Bone marrow aspirate smear · brightfield, 40× oil-immersion objective — 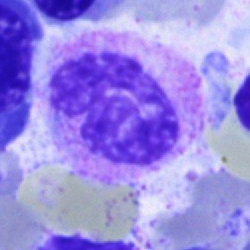
Specimen: bone marrow aspirate smear.
Cell: polymorphonuclear neutrophil.
Lineage: myeloid.